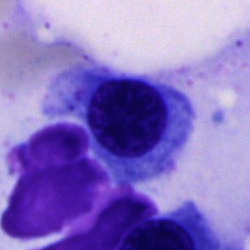The cell is nucleated red blood cell.